Bone marrow smear — 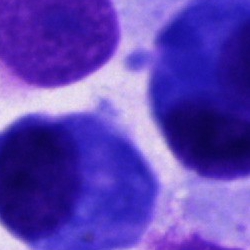

Cell = other cell type.